Bone marrow smear; cropped around one cell; 250×250 px:
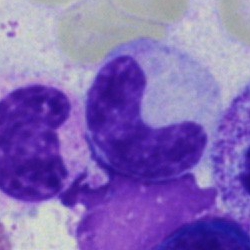
Specimen: bone marrow smear.
Classification: neutrophil (band).